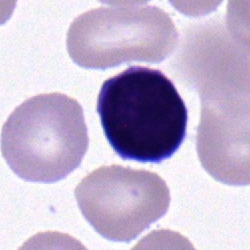
The cell shown is a lymphocyte.